Bone marrow smear
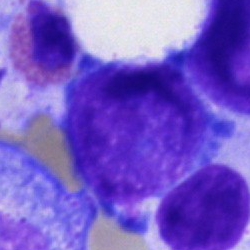Q: What cell is this?
A: An unidentifiable cell.